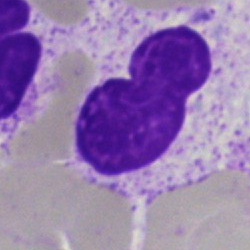
Single-cell crop from a bone marrow smear: artifact.